Bone marrow smear; Pappenheim-stained.
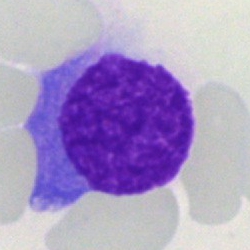
Specimen: bone marrow smear.
Cell: artefact.